Bone marrow aspirate smear · cell of interest centered in the field · 250×250 px: 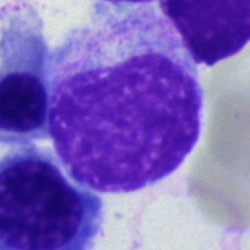 Specimen: bone marrow smear.
Cell type: myelocyte.
Lineage: myeloid.